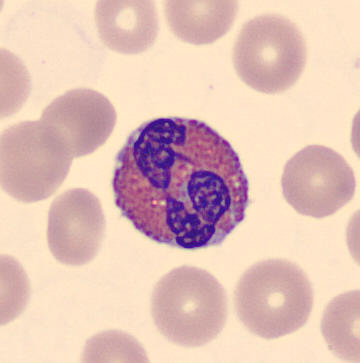 An eosinophil.

Peripheral blood smear. Cropped around one cell.